Bone marrow smear:
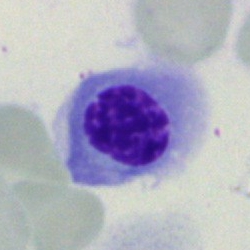
Impression — nucleated red cell.